400×400 px; peripheral blood smear
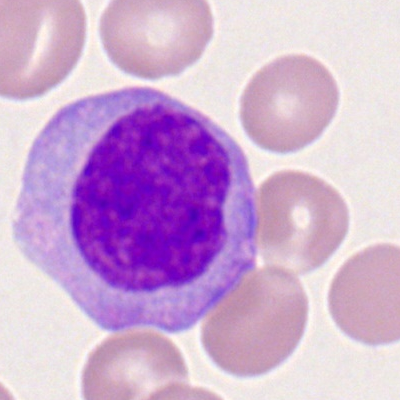A monocyte.